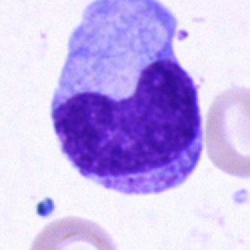

Impression — metamyelocyte.